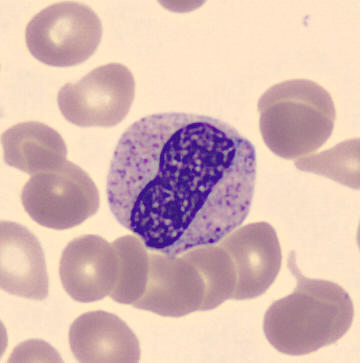Single-cell crop; MGG stain. Specimen: peripheral blood smear.
Classification: metamyelocyte.
Lineage: myeloid.